May-Grünwald-Giemsa stain. Bone marrow smear
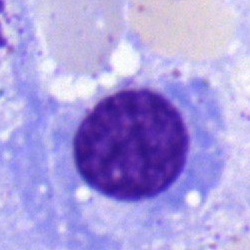

Showing a nucleated red blood cell.